Bone marrow smear:
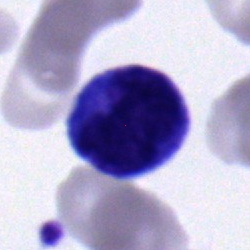

Impression → monocyte.